Image size 250×250. Bone marrow aspirate smear:
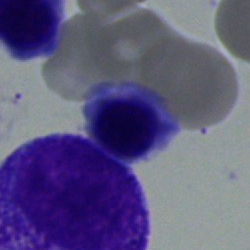 Specimen: bone marrow aspirate smear.
Classification: erythroblast.
Lineage: erythroid.